Bone marrow aspirate smear:
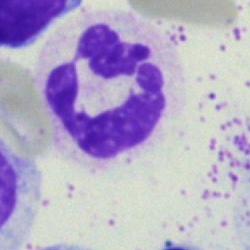Cell at the center identified as a segmented neutrophil.